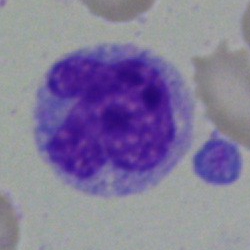

Classification — monocyte.